Bone marrow smear; Pappenheim-stained:
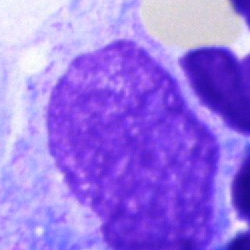

{"cell_type": "artefact"}